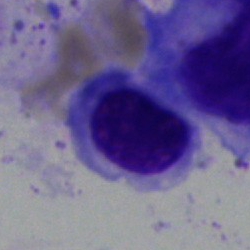
Morphological class = normoblast.